Bone marrow smear.
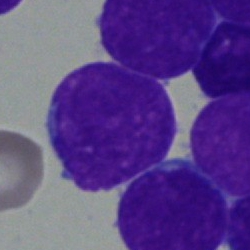

The cell shown is a blast.